Image size 250×250. Bone marrow smear. May-Grünwald-Giemsa/Pappenheim stain:
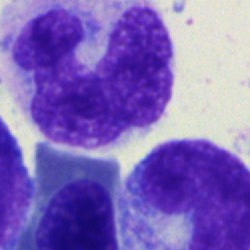
Monocyte.